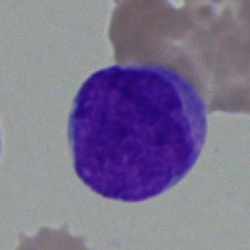

The morphological class is blast.